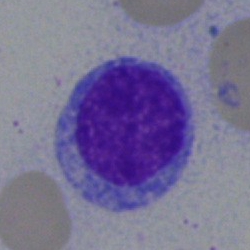
The cell type is lymphocyte.